Bone marrow aspirate smear; 250 by 250 pixels.
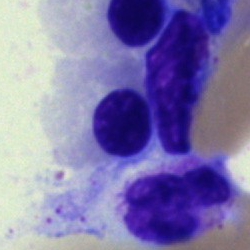 Specimen: bone marrow smear.
Cell type: nucleated red blood cell.